Bone marrow smear · single-cell crop — 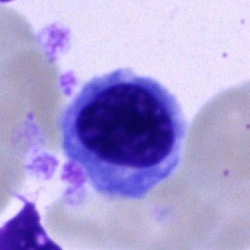 Specimen: bone marrow aspirate smear.
Cell type: erythroblast.
Lineage: erythroid.